Bone marrow smear. Brightfield microscopy, 40× oil immersion.
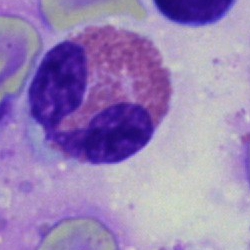 Eosinophilic granulocyte.